Image size 250×250. 40× objective, oil immersion. Bone marrow smear
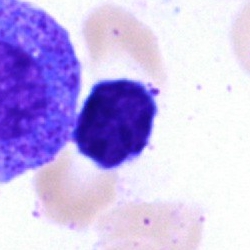 Morphological class — lymphocyte.